Bone marrow aspirate smear
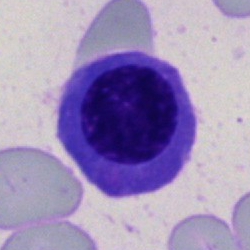
A normoblast.